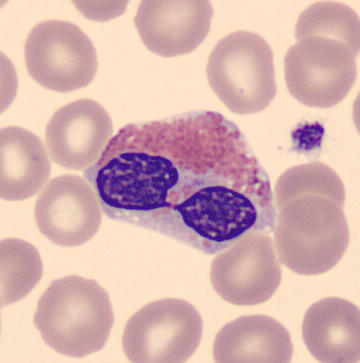Classification: eosinophil.
Acquisition: CellaVision DM96 · peripheral blood smear.